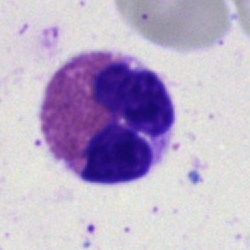Bone marrow smear showing an eosinophil.